Bone marrow smear; brightfield, 40× oil-immersion objective
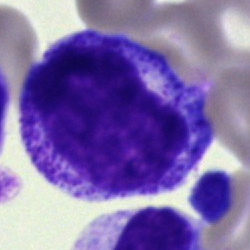 Cell at the center identified as a promyelocyte.